May-Grünwald-Giemsa/Pappenheim stain. Bone marrow smear. Field centered on one cell — 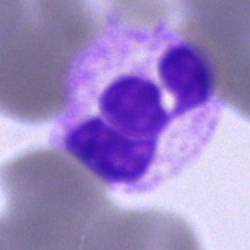The cell shown is a polymorphonuclear neutrophil.